Bone marrow smear; single-cell crop: 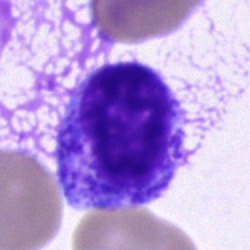 Myelocyte.